Bone marrow smear. Brightfield, 40× oil-immersion objective — 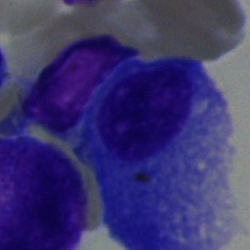
Showing a plasma cell.